Bone marrow aspirate smear — 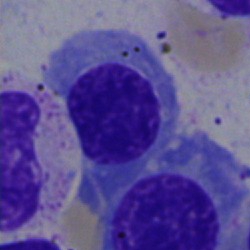 Morphological class = nucleated red cell.